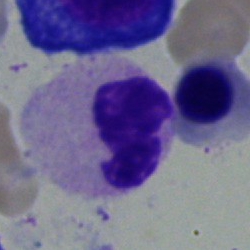

Q: What is the morphological classification of this cell?
A: This is a stab cell.